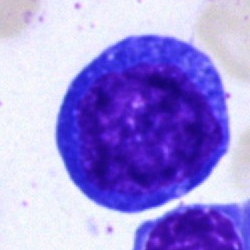 Q: What type of cell is this?
A: Erythroblast.